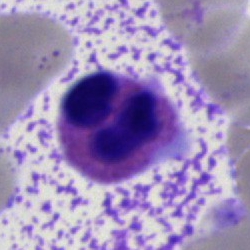 Q: What is the morphological classification of this cell?
A: It is an eosinophilic granulocyte.